Brightfield microscopy, 40× oil immersion; bone marrow aspirate smear: 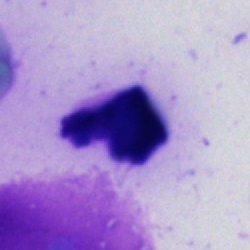

Morphology consistent with an artefact.